Bone marrow smear · image size 250×250 · cropped around one cell:
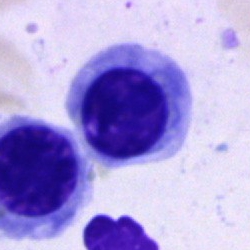

Cell = erythroblast.